Peripheral blood smear: 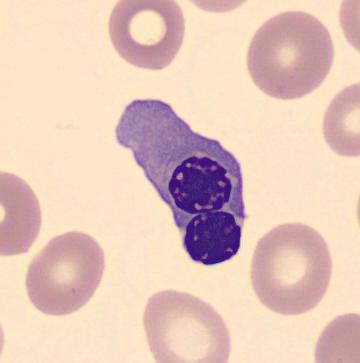
Q: What type of cell is this?
A: This is a nucleated red blood cell.